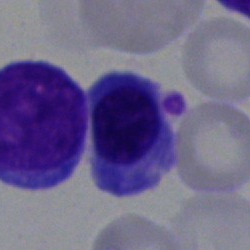

Morphological class: nucleated red blood cell.